Bone marrow smear:
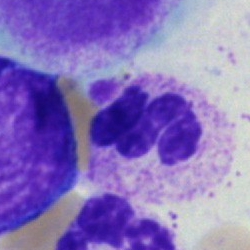

Impression → segmented neutrophil.